Bone marrow aspirate smear:
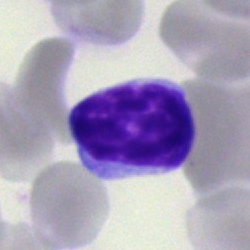
The cell shown is a lymphocyte.